40× oil immersion · 250 by 250 pixels · bone marrow aspirate smear: 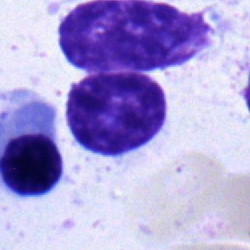

Cell at the center identified as a lymphocyte.